Bone marrow aspirate smear; 250×250.
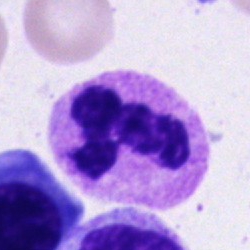
Cell — polymorphonuclear neutrophil.